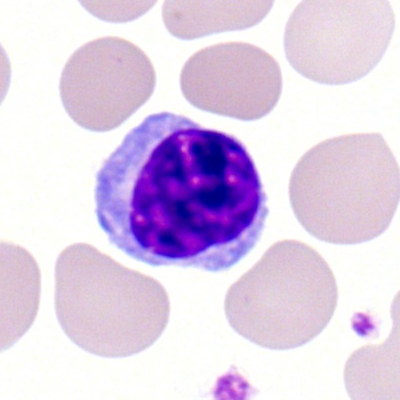A typical lymphocyte on a peripheral blood smear.